Bone marrow smear
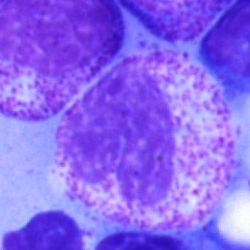
Morphology → myelocyte.